Bone marrow smear; 40× objective, oil immersion: 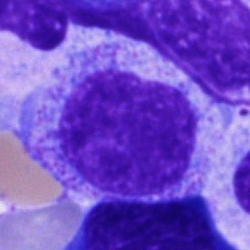 Q: What cell is this?
A: A promyelocyte.